Bone marrow aspirate smear · cell of interest centered in the field · brightfield microscopy, 40× oil immersion — 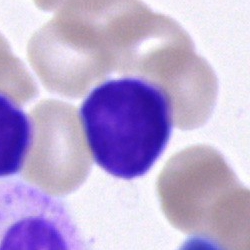Impression — lymphocyte.